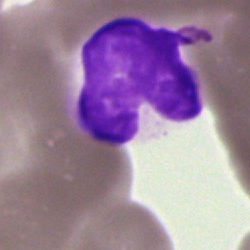
Morphology — artifact.